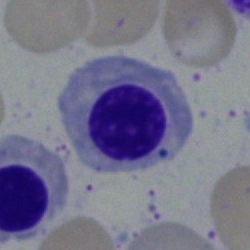 Impression → erythroblast.